Bone marrow smear
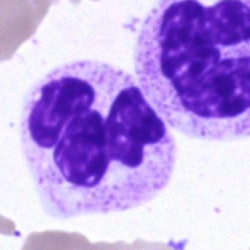

{"cell_type": "segmented neutrophil"}